Bone marrow smear. Cropped around one cell.
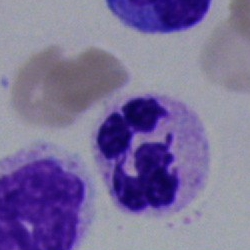
Q: What cell is this?
A: This is a segmented neutrophil.